Bone marrow smear. Cell of interest centered in the field.
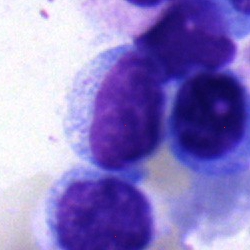 Showing a lymphocyte.